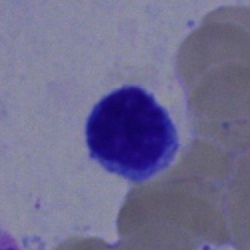 Classification = lymphocyte.